Bone marrow aspirate smear; 40× objective, oil immersion; image size 250×250 — 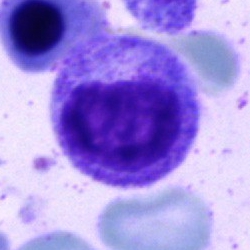The morphological class is progranulocyte.